Image size 250×250; bone marrow aspirate smear; cell of interest centered in the field:
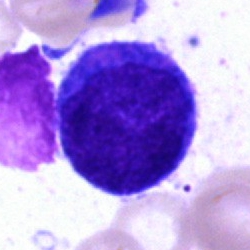
Morphological class: blast cell.